Bone marrow aspirate smear
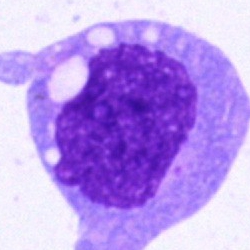
Morphology → unidentifiable cell.